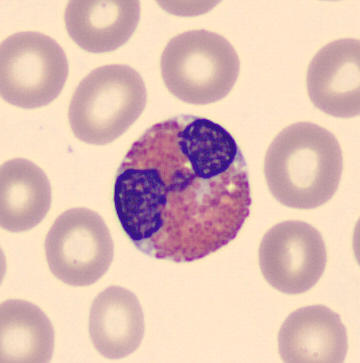 Image: Peripheral blood smear.

Morphology → eosinophil.